Bone marrow aspirate smear — 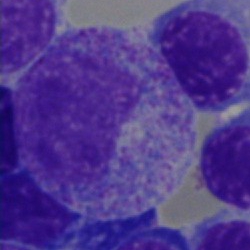 Showing a progranulocyte.